Bone marrow aspirate smear. Brightfield, 40× oil-immersion objective.
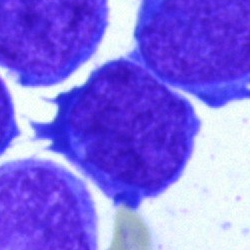 Classification: blast.